Bone marrow aspirate smear. 40× oil immersion. Field centered on one cell — 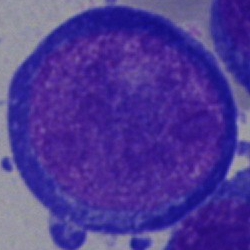

Cell type = pronormoblast.